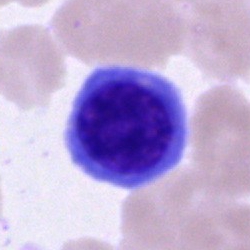 Q: Which cell type is shown here?
A: A normoblast.